Bone marrow aspirate smear · MGG-stained
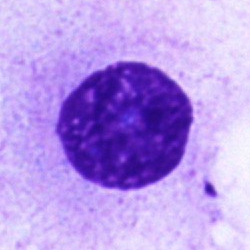The cell type is plasmacyte.